Bone marrow aspirate smear: 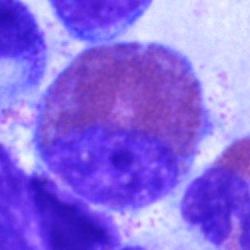 {"cell_type": "eosinophil"}